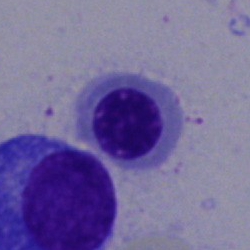Morphological class: erythroblast.